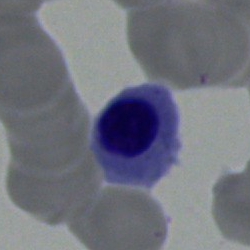
Q: Which cell type is shown here?
A: An erythroblast.